Bone marrow aspirate smear
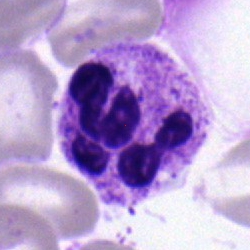
{"cell_type": "neutrophil (segmented)"}